Bone marrow aspirate smear — 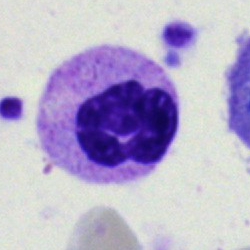 Cell at the center identified as a segmented neutrophil.